Bone marrow aspirate smear · Pappenheim-stained:
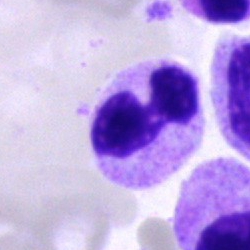

Impression → polymorphonuclear neutrophil.